Bone marrow smear — 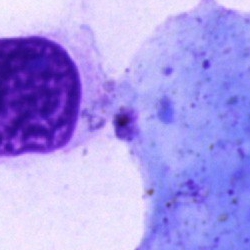Cell: artefact.